May-Grünwald-Giemsa stain · bone marrow smear.
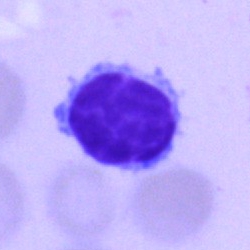 A lymphocyte.